Bone marrow smear:
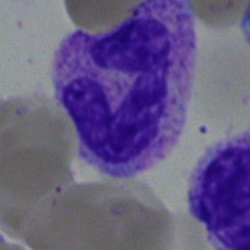This is a stab cell.